Bone marrow smear. May-Grünwald-Giemsa/Pappenheim stain:
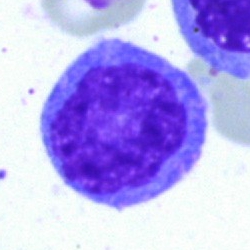
{"cell_type": "monocyte"}